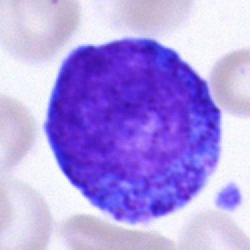Bone marrow aspirate smear, cell at the center — promyelocyte.